Bone marrow smear:
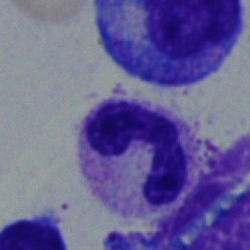

Cell at the center identified as a segmented neutrophil.